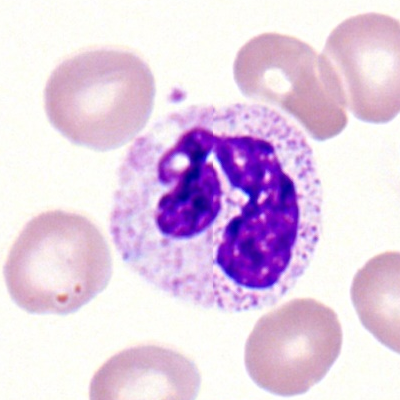

Showing a neutrophil (segmented).